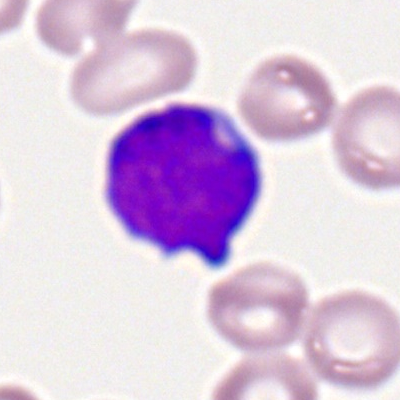 A myeloid blast on a peripheral blood smear.